Bone marrow aspirate smear
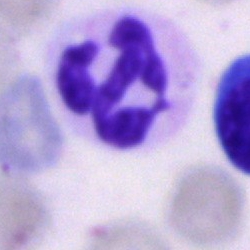
The classification is neutrophil (segmented).